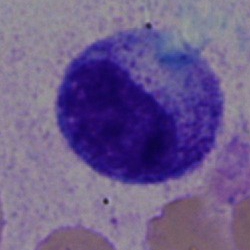

Bone marrow aspirate smear, cell at the center — myelocyte.